Bone marrow smear
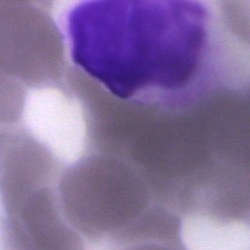 Q: What is shown here?
A: This is an artefact.